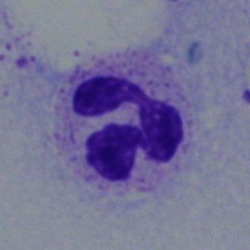
Morphology → segmented neutrophil.